Bone marrow aspirate smear.
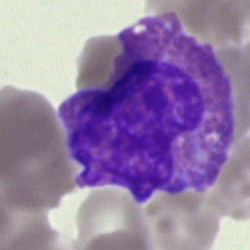Classification: eosinophil.